Bone marrow aspirate smear:
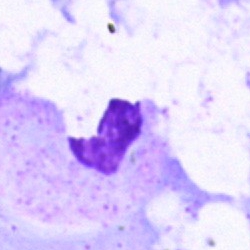Morphology → artifact.